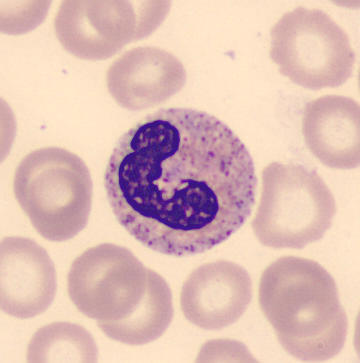

Peripheral blood smear.

The cell type is stab cell.